Bone marrow smear
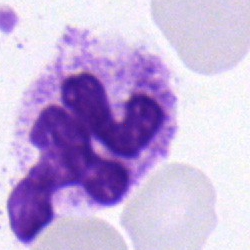

{"cell_type": "polymorphonuclear neutrophil", "lineage": "myeloid"}